Bone marrow aspirate smear
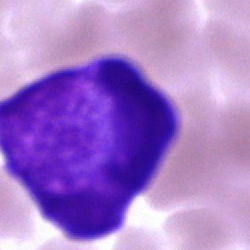 Specimen: bone marrow aspirate smear.
Classification: blast.